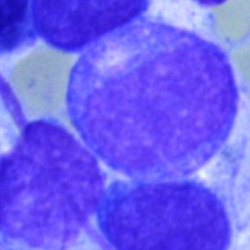
This is a blast cell.